Bone marrow smear
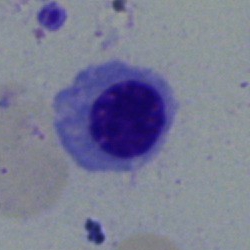An erythroblast.